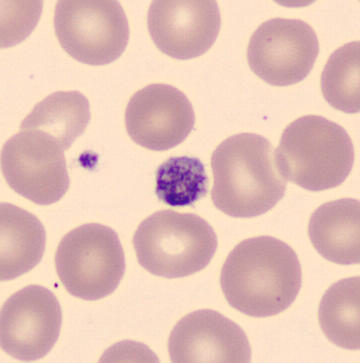 {"cell_type": "thrombocyte"}
Preparation: CellaVision DM96. Peripheral blood film. 360×363 px.